Bone marrow smear — 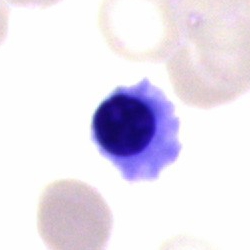

Showing a nucleated red blood cell.